Bone marrow aspirate smear: 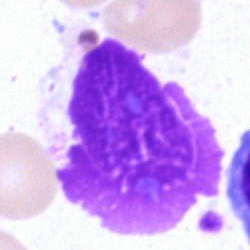Q: What is shown here?
A: An artefact.